250×250; bone marrow aspirate smear; 40× oil immersion: 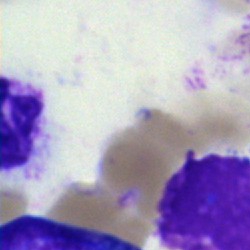Cell type — artefact.